Bone marrow aspirate smear — 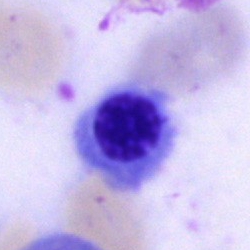

{"cell_type": "nucleated red blood cell", "lineage": "erythroid"}